Bone marrow aspirate smear: 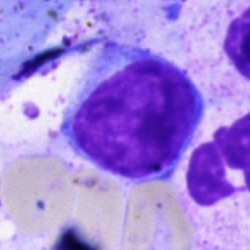

Q: What is shown here?
A: It is a lymphocyte.